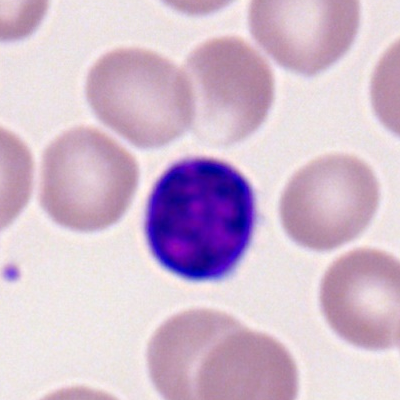 This is a lymphocyte.